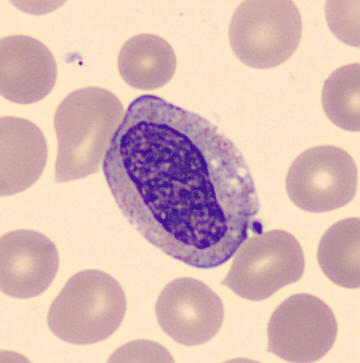 Preparation: Peripheral blood smear.
Impression → myelocyte.